Bone marrow aspirate smear. May-Grünwald-Giemsa/Pappenheim stain — 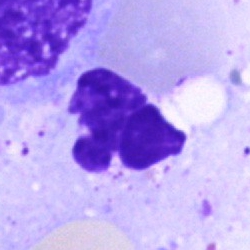
Cell at the center identified as an artefact.